Cell of interest centered in the field · 250×250 px · bone marrow smear: 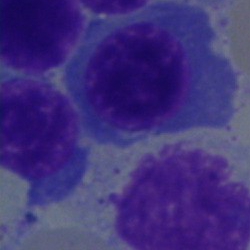 Q: What is the morphological classification of this cell?
A: Erythroblast.